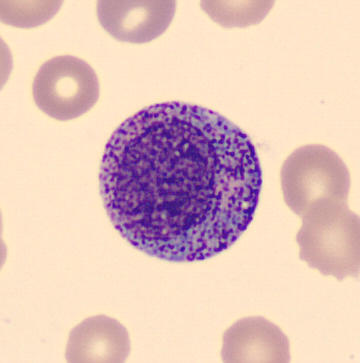
{"cell_type": "progranulocyte"} Preparation: Peripheral blood smear.